Cell of interest centered in the field · bone marrow smear · 40× oil immersion:
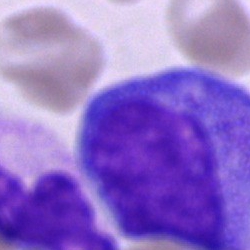 The classification is promyelocyte.